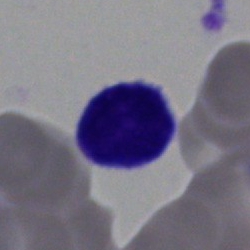Cell at the center identified as a lymphocyte.